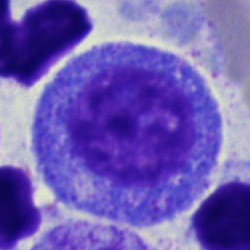 Cell = progranulocyte.